Peripheral blood film
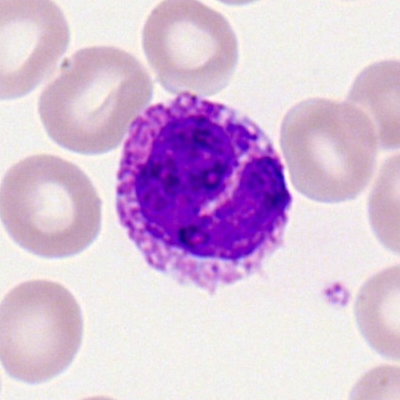Specimen: peripheral blood film.
Cell type: basophil.